Bone marrow smear. Field centered on one cell — 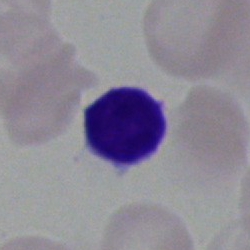
Morphology → lymphocyte.